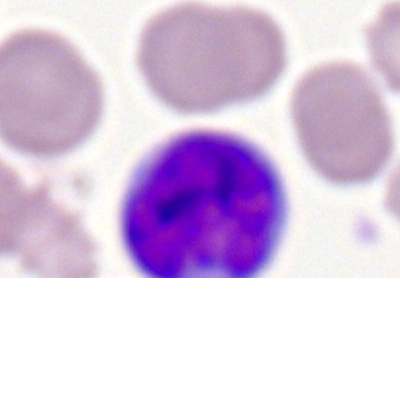 Cell = typical lymphocyte.